Bone marrow aspirate smear: 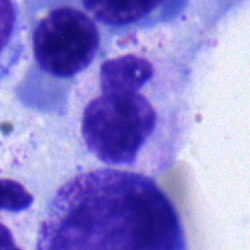
This is a segmented neutrophil.